Cell of interest centered in the field · bone marrow aspirate smear
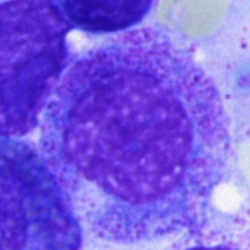The cell is myelocyte.